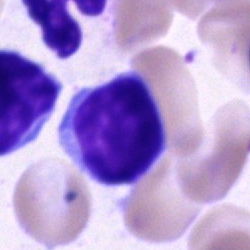

Impression — lymphocyte.